Brightfield microscopy, 40× oil immersion; bone marrow smear — 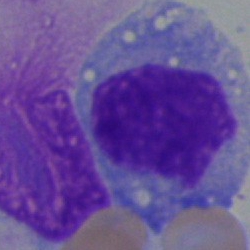 Showing a blast cell.